250×250. Field centered on one cell. Bone marrow aspirate smear: 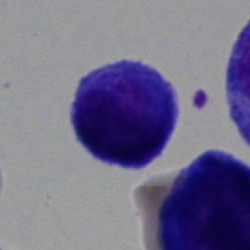

Q: What is shown here?
A: Lymphocyte.